Bone marrow smear. MGG-stained. Single-cell crop:
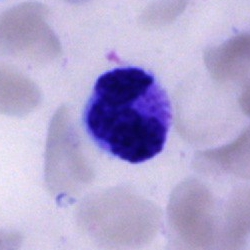 The classification is polymorphonuclear neutrophil.